Bone marrow smear; image size 250×250 — 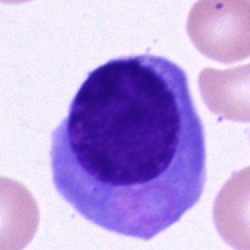

Cell: plasma cell.